Image size 400×400. M8 digital microscope (Precipoint), 100× oil immersion. Peripheral blood film.
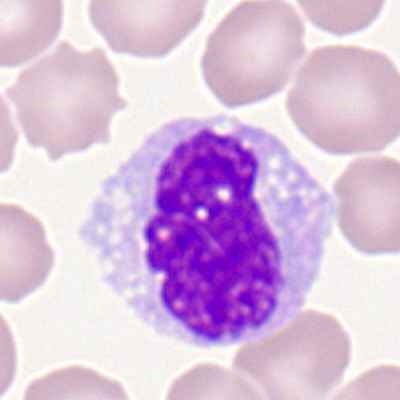

Cell at the center identified as a monocyte.